Bone marrow aspirate smear.
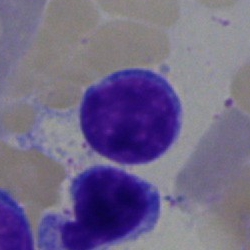
A lymphocyte.